Bone marrow smear; May-Grünwald-Giemsa stain — 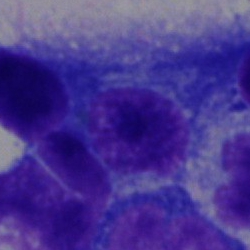 Morphology consistent with an erythroblast.